Bone marrow smear. Brightfield microscopy, 40× oil immersion
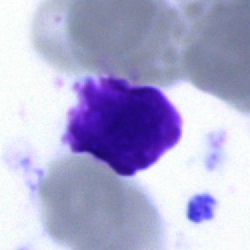The morphological class is artifact.